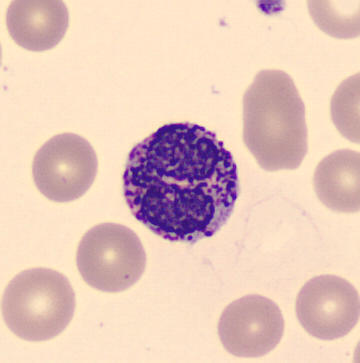 The cell is basophilic granulocyte.